Bone marrow aspirate smear.
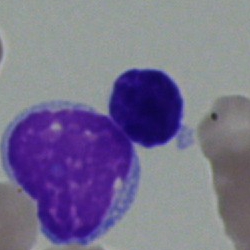

Morphology — lymphocyte.